Bone marrow smear:
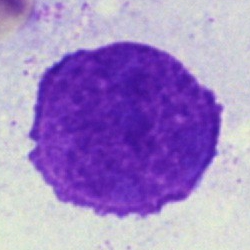 This is an artefact.